Bone marrow smear — 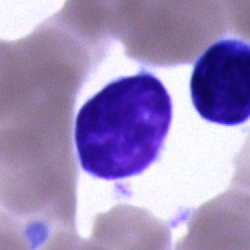

Specimen: bone marrow aspirate smear.
Morphological class: lymphocyte.